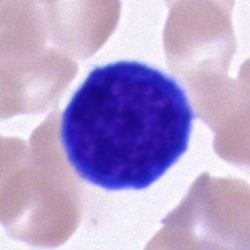Q: What is the morphological classification of this cell?
A: This is a normoblast.